Peripheral blood film; CellaVision DM96 digital cell image
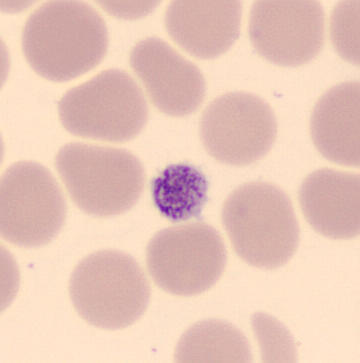
Specimen: peripheral blood film.
Classification: platelet (thrombocyte).